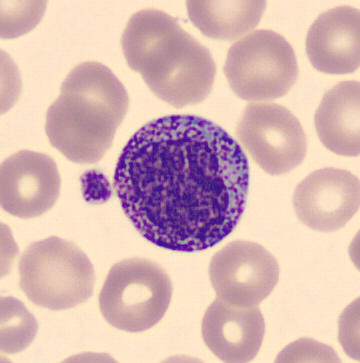 Peripheral blood smear.

Cell type — progranulocyte.